Bone marrow aspirate smear · 40× oil immersion — 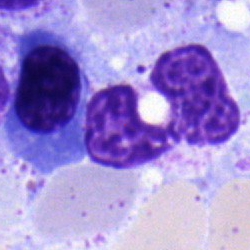

Specimen: bone marrow smear.
Classification: segmented neutrophil.
Lineage: myeloid.